Pappenheim-stained · field centered on one cell · bone marrow aspirate smear — 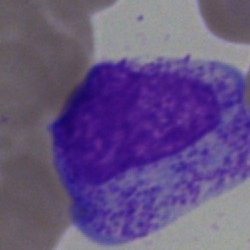 Showing a myelocyte.